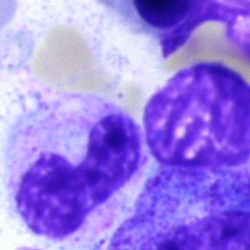A neutrophil (band).